Bone marrow aspirate smear; cell of interest centered in the field; May-Grünwald-Giemsa/Pappenheim stain — 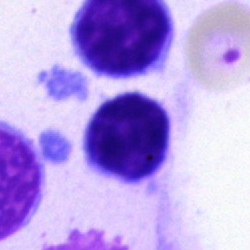
Impression → lymphocyte.